Field centered on one cell; peripheral blood smear.
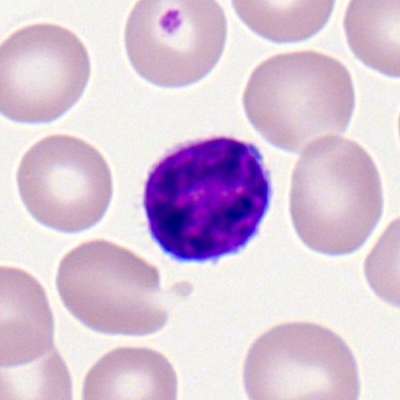 Cell — typical lymphocyte.